Peripheral blood film: 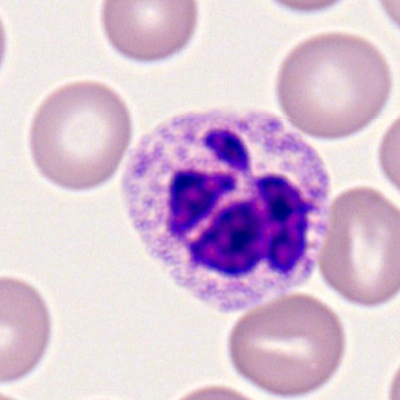
Q: Identify the cell.
A: A polymorphonuclear neutrophil.